Peripheral blood smear:
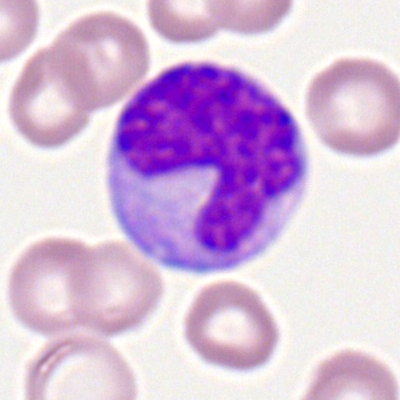Cell = monocyte.